Bone marrow aspirate smear. 250×250
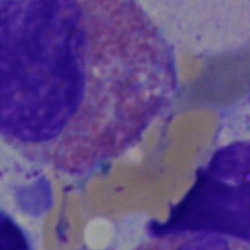
Impression → eosinophil.